400×400 · peripheral blood smear.
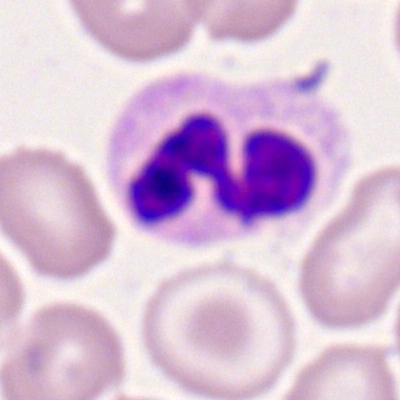 Morphological class — neutrophil (segmented).